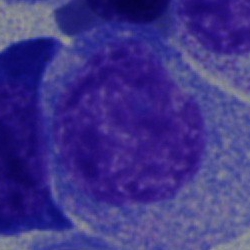 Specimen: bone marrow smear.
Cell: progranulocyte.
Lineage: myeloid.